Image size 250×250 · bone marrow aspirate smear:
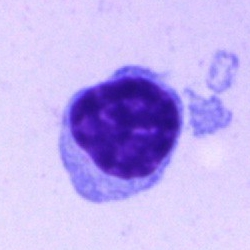
The cell type is lymphocyte.